Bone marrow smear
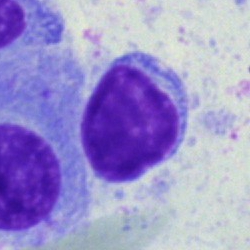Morphology — lymphocyte.